250 by 250 pixels. Bone marrow aspirate smear: 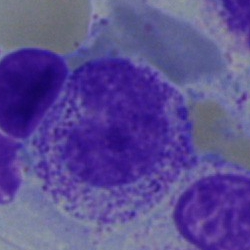
Impression → metamyelocyte.